Bone marrow smear · 40× objective, oil immersion · MGG-stained:
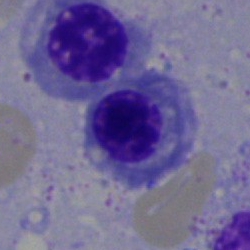

Q: What is shown here?
A: An erythroblast.